Peripheral blood smear:
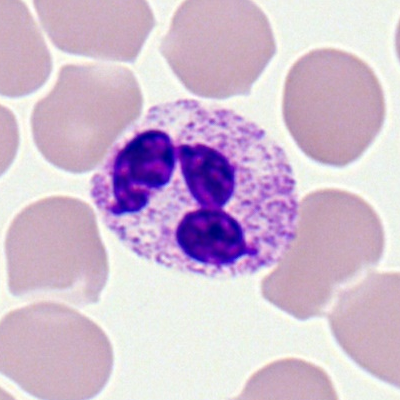

Showing a polymorphonuclear neutrophil.